40× oil immersion; bone marrow aspirate smear.
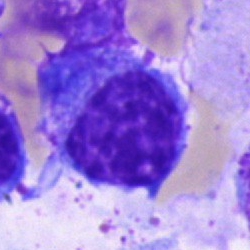Q: Which cell type is shown here?
A: Plasma cell.